Bone marrow aspirate smear · 250×250 px.
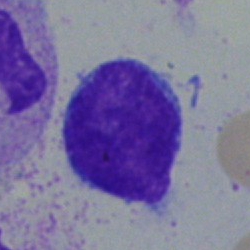 Q: What type of cell is this?
A: A lymphocyte.